40× objective, oil immersion · bone marrow smear:
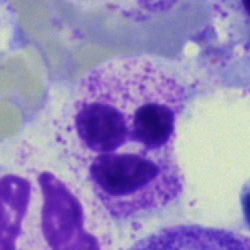Segmented neutrophil.